Bone marrow smear
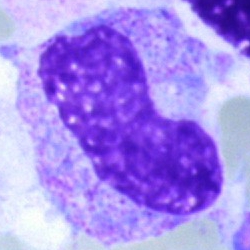Morphological class = band neutrophil.